40× oil immersion; bone marrow smear:
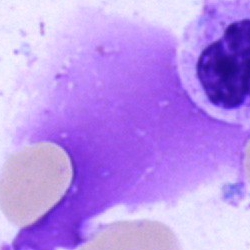Morphology consistent with an artifact.